Bone marrow aspirate smear — 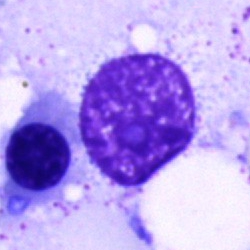 Cell at the center identified as an artefact.